Bone marrow smear; field centered on one cell.
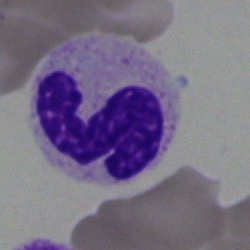 Specimen: bone marrow smear.
Classification: segmented neutrophil.